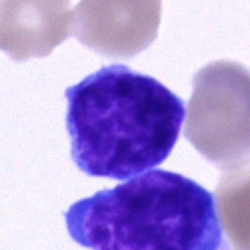
Cell type — blast cell.